Bone marrow aspirate smear — 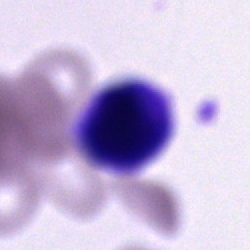
Cell type = unidentifiable cell.